Bone marrow smear
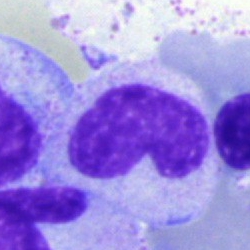 Specimen: bone marrow smear.
Cell type: metamyelocyte.
Lineage: myeloid.